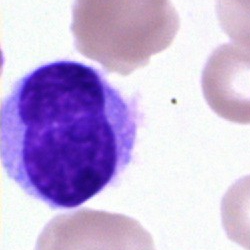Morphological class: hairy cell.